Bone marrow aspirate smear:
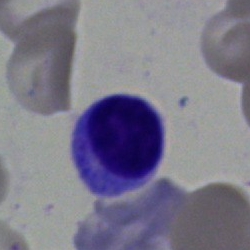

Specimen: bone marrow smear.
Cell: lymphocyte.